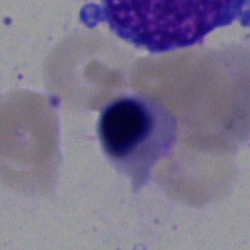 Cell: nucleated red cell.